40× oil immersion; bone marrow aspirate smear:
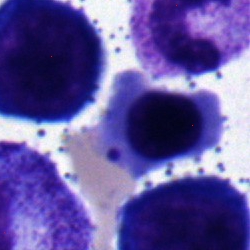

Specimen: bone marrow smear.
Cell type: normoblast.
Lineage: erythroid.